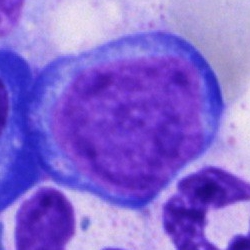 Classification — pronormoblast.